Bone marrow aspirate smear — 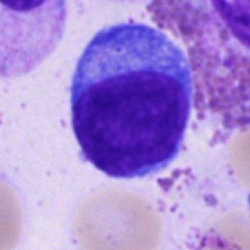
Showing a lymphocyte.